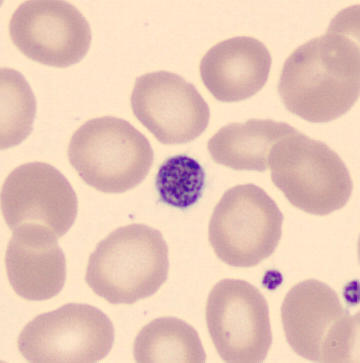Acquisition: Imaged on a CellaVision DM96 analyser · peripheral blood film. Showing a thrombocyte.